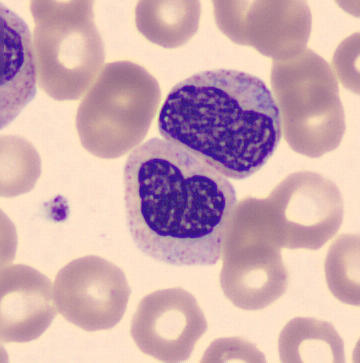

Metamyelocyte.

Acquisition: Peripheral blood film · imaged on a CellaVision DM96 analyser · May-Grünwald-Giemsa-stained.